Image size 250×250. 40× objective, oil immersion. Bone marrow aspirate smear: 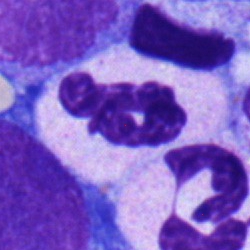 Specimen: bone marrow aspirate smear.
Morphological class: polymorphonuclear neutrophil.
Lineage: myeloid.